Cell of interest centered in the field · bone marrow aspirate smear.
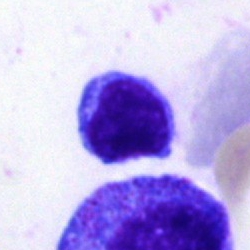 Cell at the center identified as a lymphocyte.